Bone marrow aspirate smear:
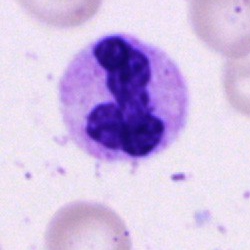
Cell = polymorphonuclear neutrophil.